Bone marrow aspirate smear: 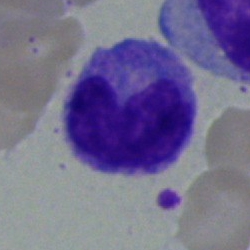
Showing a monocyte.